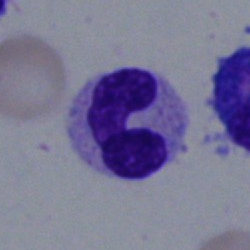Morphological class: neutrophil (band).